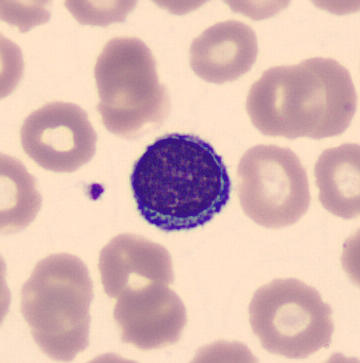

Preparation: Peripheral blood film.

Q: What cell is this?
A: This is a lymphocyte.